Bone marrow aspirate smear — 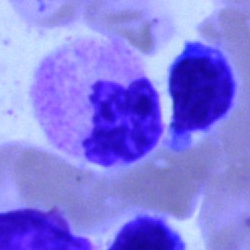

{"cell_type": "polymorphonuclear neutrophil", "lineage": "myeloid"}